250 by 250 pixels · bone marrow aspirate smear
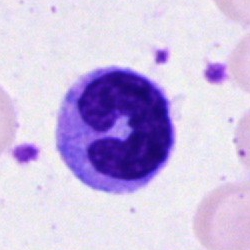The cell shown is a neutrophil (band).